Bone marrow smear
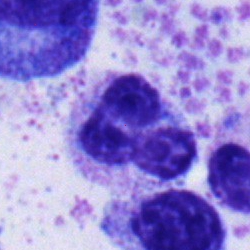

Segmented neutrophil.